40× objective, oil immersion. May-Grünwald-Giemsa stain. Bone marrow aspirate smear
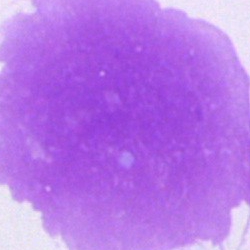

The cell shown is an artefact.